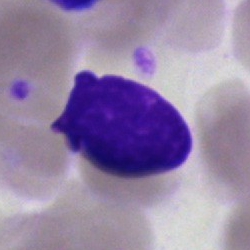 Q: What is shown here?
A: An artifact.